Bone marrow aspirate smear:
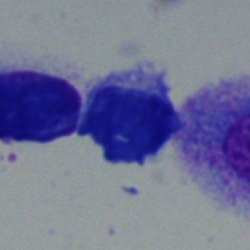
Cell type — lymphocyte.